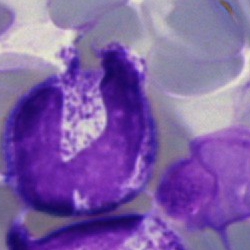 Impression → neutrophil (segmented).